Bone marrow aspirate smear: 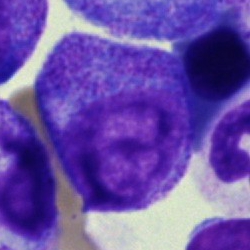Cell type — progranulocyte.